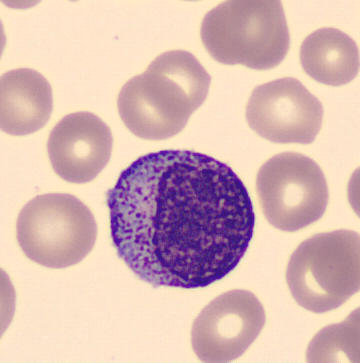

Specimen: peripheral blood film.
Cell: myelocyte.
Acquisition: Cropped around one cell.